MGG-stained; bone marrow smear; field centered on one cell.
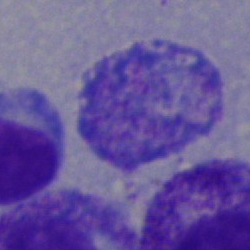

This is an artefact.